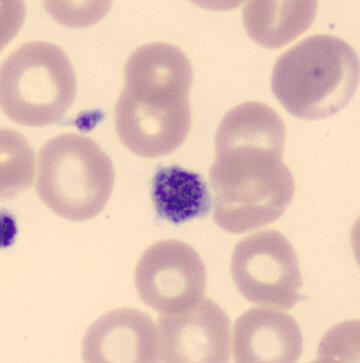
Platelet (thrombocyte).

Peripheral blood smear. MGG-stained. Automated cell imaging (CellaVision DM96).